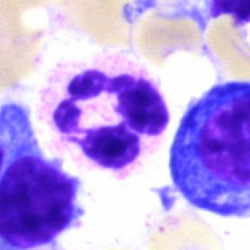

Q: Which cell type is shown here?
A: Polymorphonuclear neutrophil.